Brightfield, 100× oil-immersion objective; peripheral blood smear
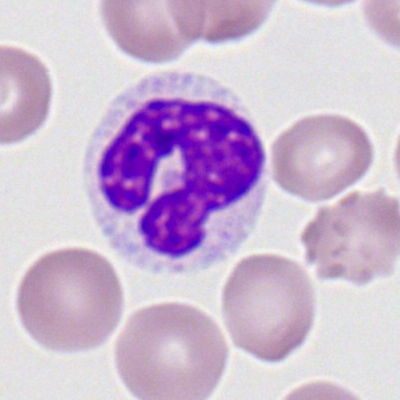
Cell at the center identified as a polymorphonuclear neutrophil.